40× objective, oil immersion; Pappenheim-stained; bone marrow smear: 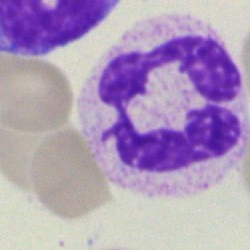Morphology consistent with a polymorphonuclear neutrophil.